Bone marrow aspirate smear: 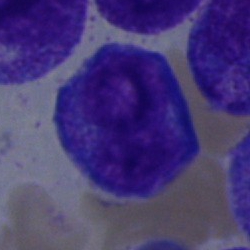 Q: Which cell type is shown here?
A: A promyelocyte.